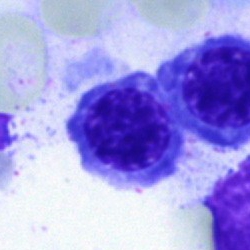Q: What cell is this?
A: Nucleated red blood cell.